Bone marrow aspirate smear. Cell of interest centered in the field
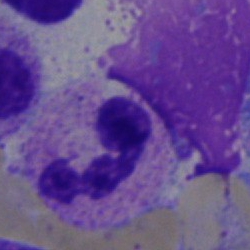 Polymorphonuclear neutrophil.